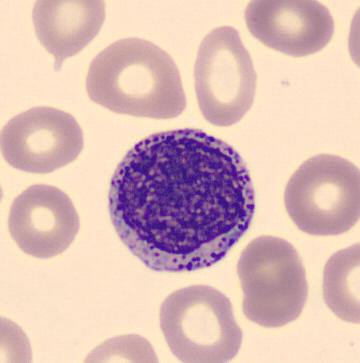

Promyelocyte. Acquisition: Peripheral blood film · 360×363.